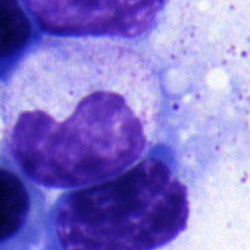

Single-cell crop from a bone marrow smear: neutrophil (band).